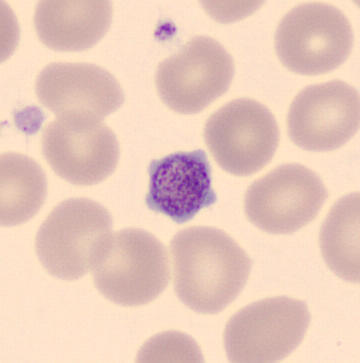Image: Peripheral blood smear · MGG stain.
Morphological class: platelet (thrombocyte).